Bone marrow smear. 40× objective, oil immersion: 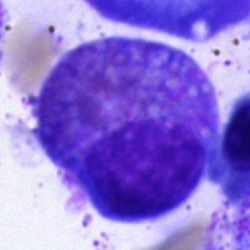 Cell at the center identified as an eosinophil.